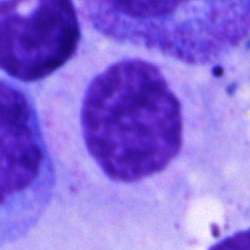 Cell type: artefact.